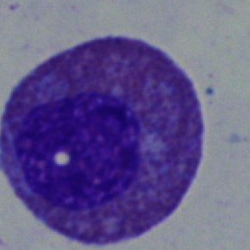 Cell: eosinophil.